Bone marrow aspirate smear:
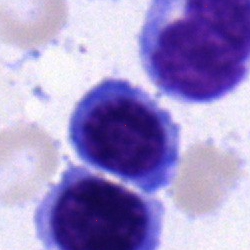 Q: What cell is this?
A: Normoblast.